Bone marrow smear: 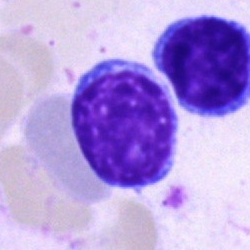Morphology → lymphocyte.